Cell of interest centered in the field; bone marrow smear; 250×250.
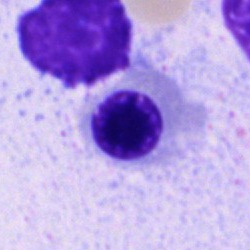
Q: What is shown here?
A: Normoblast.